Bone marrow smear: 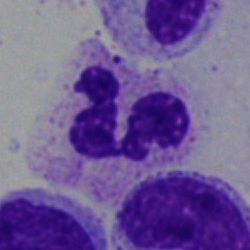
Q: Identify the cell.
A: Neutrophil (segmented).